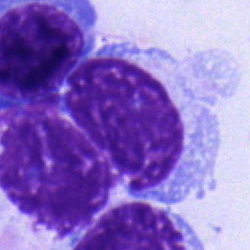Morphology → lymphocyte.